Peripheral blood smear.
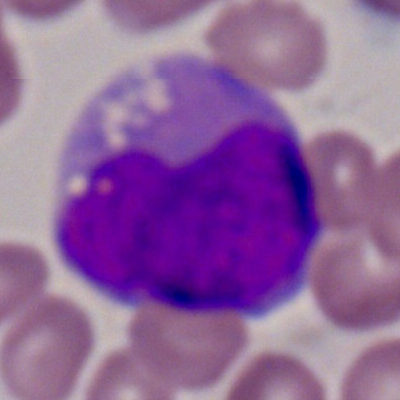

Specimen: peripheral blood smear.
Cell: myeloblast.
Lineage: myeloid.